Bone marrow smear. 250 by 250 pixels — 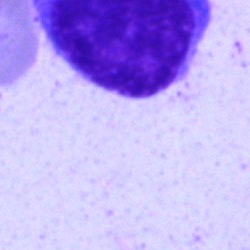Cell at the center identified as an artefact.